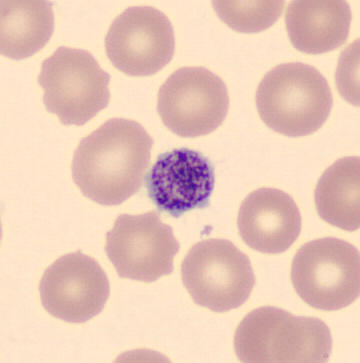 Classification — platelet (thrombocyte).
Peripheral blood film.